Bone marrow smear
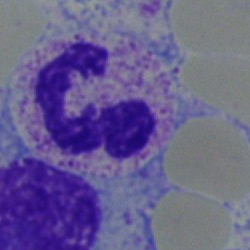Q: What cell is this?
A: A segmented neutrophil.